Bone marrow aspirate smear:
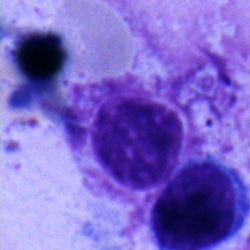 Classification: myelocyte.